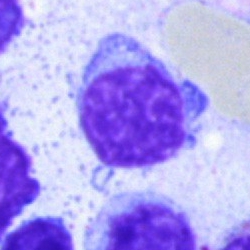 Specimen: bone marrow smear.
Cell type: lymphocyte.
Lineage: lymphoid.